Bone marrow aspirate smear: 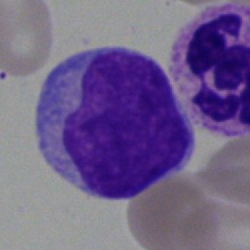Morphology consistent with a lymphocyte.